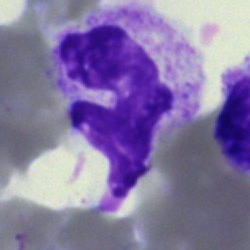

Specimen: bone marrow aspirate smear.
Cell: polymorphonuclear neutrophil.
Lineage: myeloid.